Bone marrow aspirate smear. Cropped around one cell.
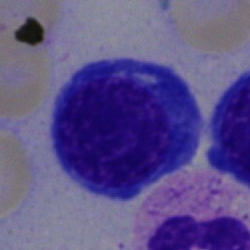
Q: What cell is this?
A: This is a normoblast.